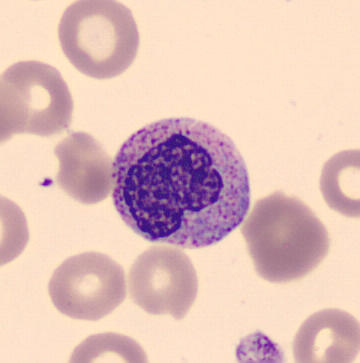

The cell shown is a metamyelocyte.